Pappenheim-stained; 250 by 250 pixels; bone marrow smear.
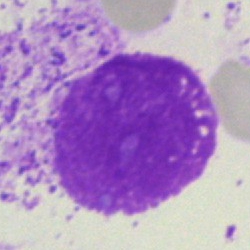 Q: What is shown here?
A: An artifact.